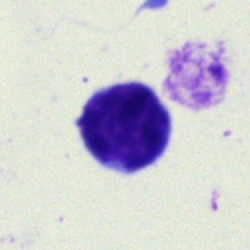 Cell at the center identified as a lymphocyte.